Field centered on one cell. Bone marrow smear
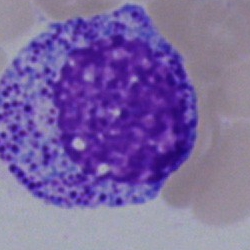Impression — myelocyte.